Bone marrow smear: 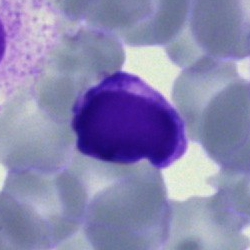Q: Which cell type is shown here?
A: It is a lymphocyte.